Bone marrow smear · May-Grünwald-Giemsa/Pappenheim stain.
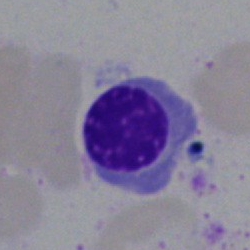A normoblast.